250 by 250 pixels; bone marrow smear; brightfield microscopy, 40× oil immersion — 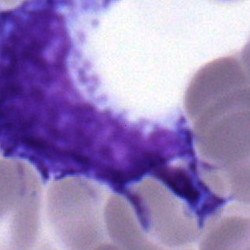
Specimen: bone marrow aspirate smear.
Morphological class: myelocyte.